Brightfield, 40× oil-immersion objective · bone marrow aspirate smear — 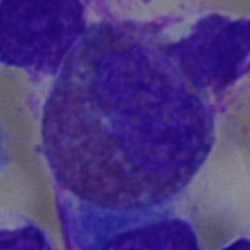 The morphological class is eosinophil.